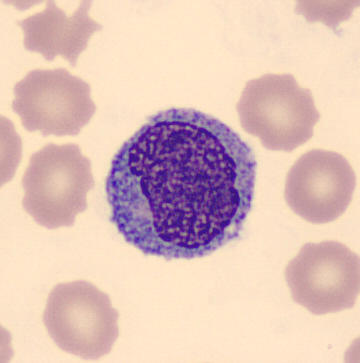

{"cell_type": "monocyte"}